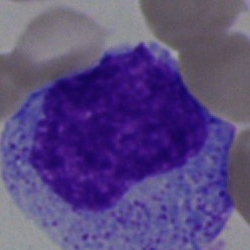
Morphology → promyelocyte.